Single-cell crop · bone marrow smear.
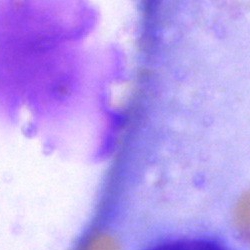 Q: What is shown here?
A: An artefact.